Bone marrow aspirate smear — 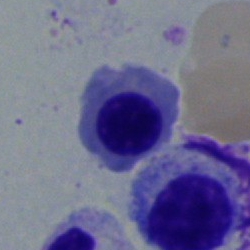 Q: What cell is this?
A: Nucleated red cell.